Cropped around one cell. Peripheral blood film — 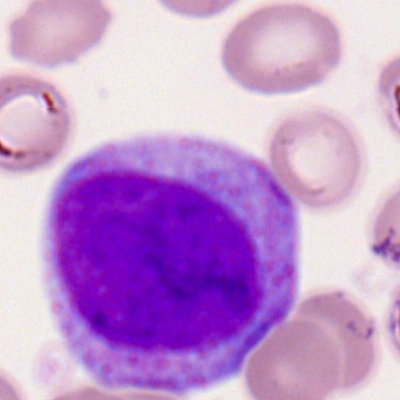
This is a promyelocyte.